Single-cell crop · bone marrow aspirate smear: 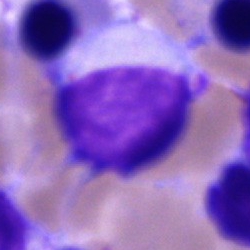
Q: What is the morphological classification of this cell?
A: A lymphocyte.